Bone marrow aspirate smear:
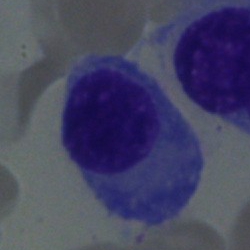Q: What is shown here?
A: A plasma cell.